Bone marrow smear: 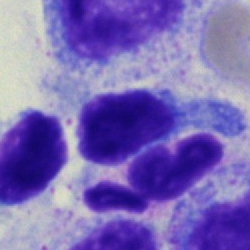

Q: What cell is this?
A: A lymphocyte.